40× oil immersion; MGG-stained; bone marrow aspirate smear.
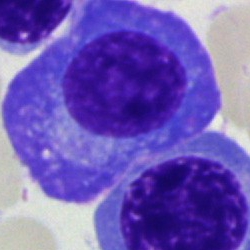 Plasma cell.